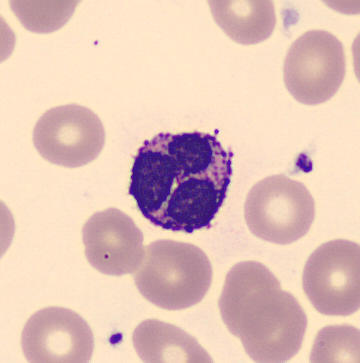

Morphological class — basophilic granulocyte.